Bone marrow aspirate smear; 250×250 — 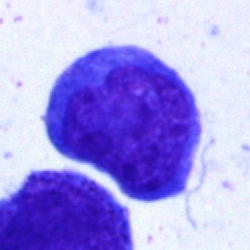

The morphological class is blast.